Bone marrow aspirate smear · Pappenheim-stained · 250×250 px:
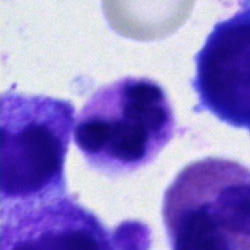

Morphology — neutrophil (segmented).